Bone marrow aspirate smear; brightfield microscopy, 40× oil immersion: 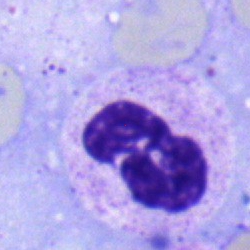 Specimen: bone marrow smear.
Cell type: neutrophil (segmented).
Lineage: myeloid.